Image size 250×250; bone marrow aspirate smear — 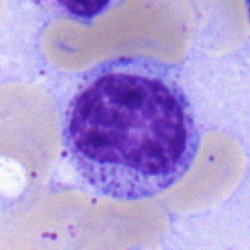

Impression — band-form neutrophil.